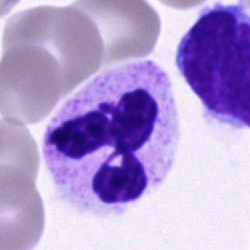 {"cell_type": "polymorphonuclear neutrophil", "lineage": "myeloid"}